Bone marrow aspirate smear: 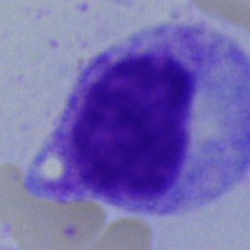

Specimen: bone marrow smear.
Classification: myelocyte.
Lineage: myeloid.